Bone marrow smear — 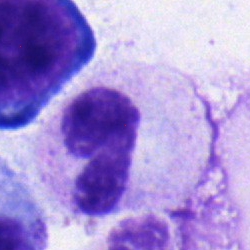

The cell type is neutrophil (segmented).